Peripheral blood smear. 400×400 px: 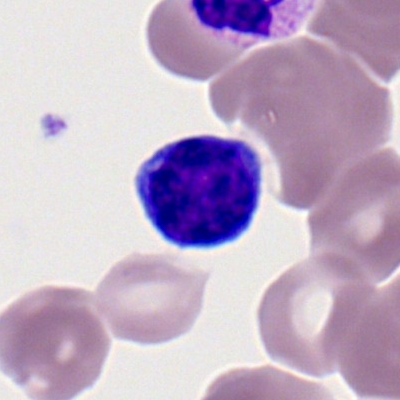 Specimen: peripheral blood film.
Cell: lymphocyte.